Bone marrow aspirate smear. Brightfield microscopy, 40× oil immersion. 250×250
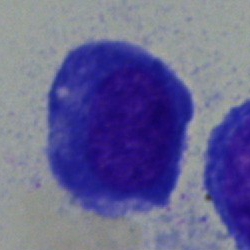
Showing a nucleated red blood cell.